40× objective, oil immersion · bone marrow smear.
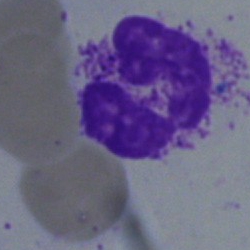
The morphological class is polymorphonuclear neutrophil.